Bone marrow smear · field centered on one cell:
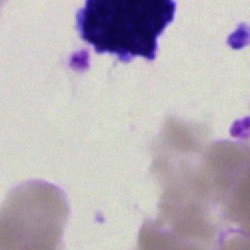{"cell_type": "artefact"}